Bone marrow smear · cell of interest centered in the field:
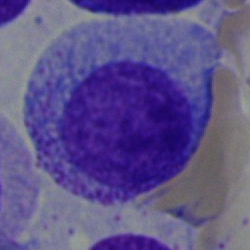 Classification = myelocyte.